Bone marrow aspirate smear · 250 by 250 pixels:
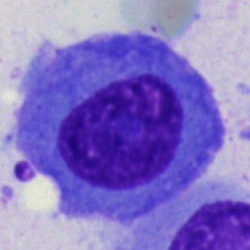 Morphological class = plasma cell.